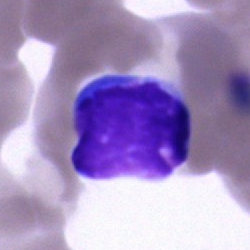
Cell — lymphocyte.